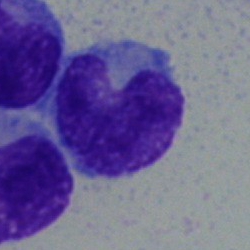

Specimen: bone marrow smear.
Cell type: monocyte.
Lineage: myeloid.